Bone marrow smear — 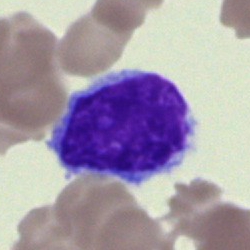
The cell shown is a lymphocyte.